Romanowsky stain · single-cell crop · peripheral blood film — 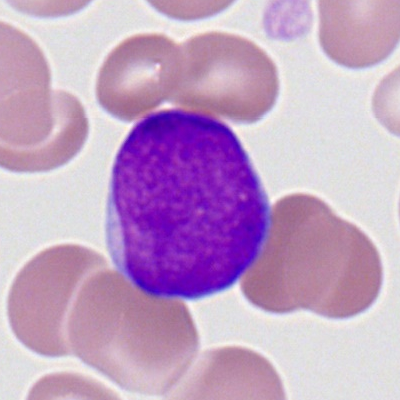

This is a myeloid blast.